Bone marrow smear · image size 250×250 · 40× oil immersion:
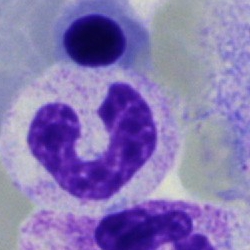
Morphology consistent with a stab cell.